Bone marrow aspirate smear
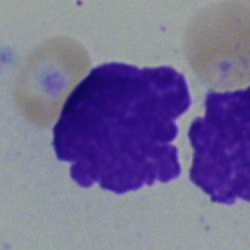
The classification is artefact.